Bone marrow aspirate smear; brightfield, 40× oil-immersion objective; 250×250 px:
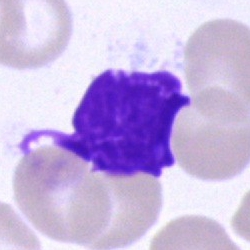
The cell shown is an artifact.